Peripheral blood film · cell of interest centered in the field · MGG stain.
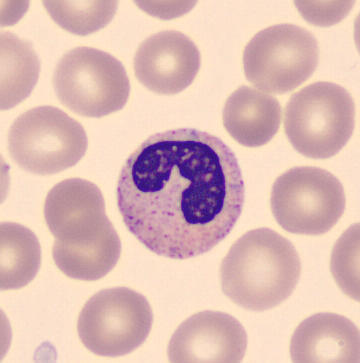
Q: Identify the cell.
A: A band-form neutrophil.